May-Grünwald-Giemsa/Pappenheim stain · 250×250 px · bone marrow smear:
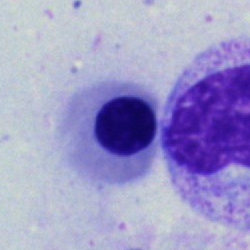

Specimen: bone marrow smear.
Cell type: normoblast.
Lineage: erythroid.